Bone marrow smear
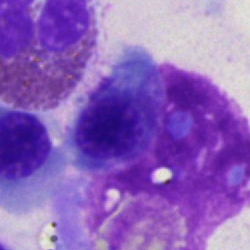Morphological class = artefact.